Bone marrow aspirate smear:
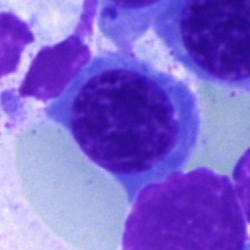
Specimen: bone marrow aspirate smear.
Classification: erythroblast.